Bone marrow smear.
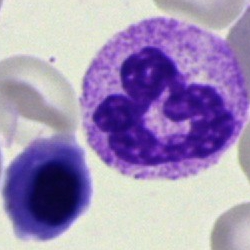 Cell = polymorphonuclear neutrophil.